400×400 px; peripheral blood smear: 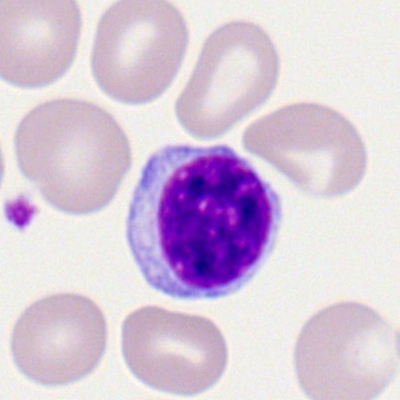
{"cell_type": "typical lymphocyte", "lineage": "lymphoid"}